Bone marrow aspirate smear · 250×250 — 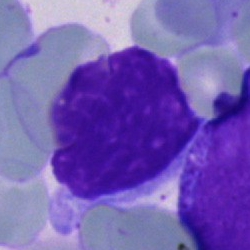Artifact.